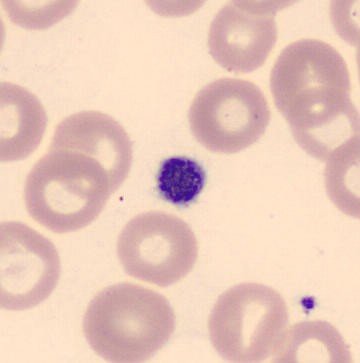 May-Grünwald-Giemsa-stained; peripheral blood smear. Classification: thrombocyte.